Brightfield, 40× oil-immersion objective. May-Grünwald-Giemsa/Pappenheim stain. Bone marrow smear
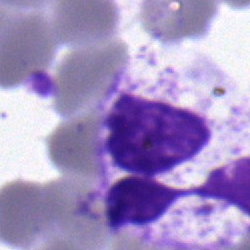The cell type is polymorphonuclear neutrophil.